Bone marrow aspirate smear: 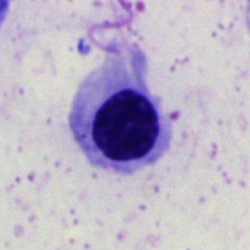

Cell at the center identified as a normoblast.